MGG-stained; 250×250; bone marrow aspirate smear
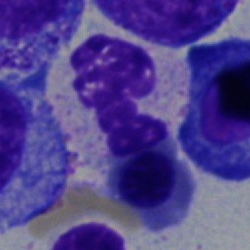 This is a nucleated red blood cell.